Bone marrow smear; Pappenheim-stained: 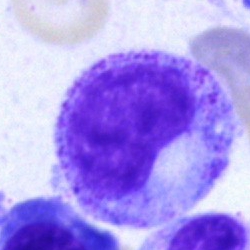

Classification — metamyelocyte.